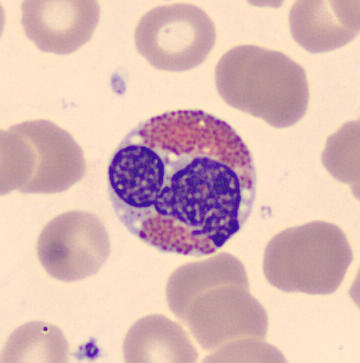Identified as an eosinophil. Peripheral blood film.